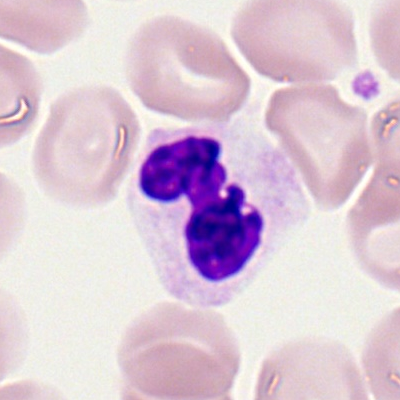 Showing a polymorphonuclear neutrophil.